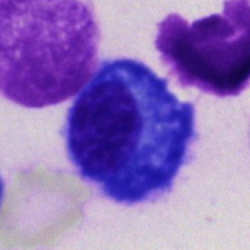{"cell_type": "plasmacyte", "lineage": "lymphoid"}